Bone marrow aspirate smear. 40× oil immersion: 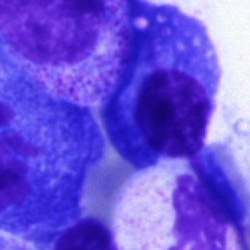

This is a plasma cell.